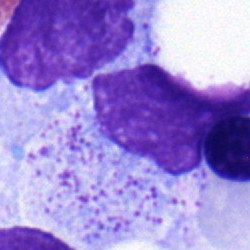

Q: What is the morphological classification of this cell?
A: This is a myelocyte.